Peripheral blood film — 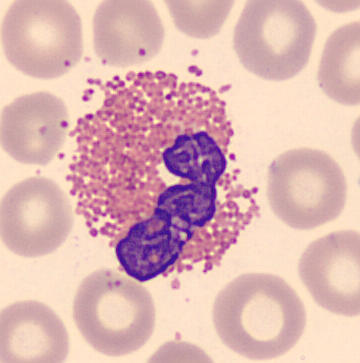The cell shown is an eosinophilic granulocyte.